Pappenheim-stained · bone marrow aspirate smear — 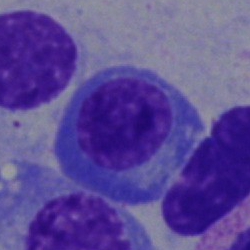Morphology consistent with a plasma cell.